Bone marrow smear — 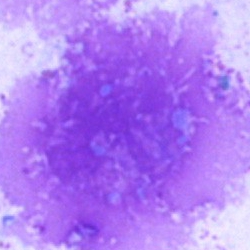 {"cell_type": "artefact"}